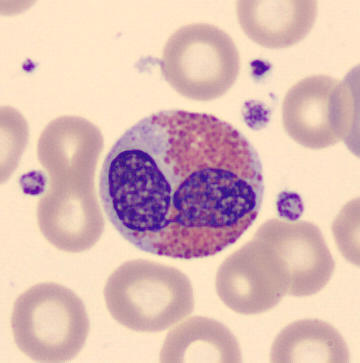
Q: What is shown here?
A: An eosinophil.